Bone marrow smear · 40× oil immersion · 250×250:
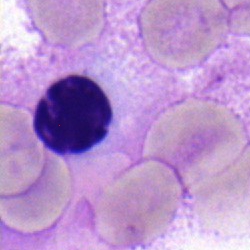
Q: What cell is this?
A: It is a lymphocyte.